Bone marrow aspirate smear. Single-cell crop
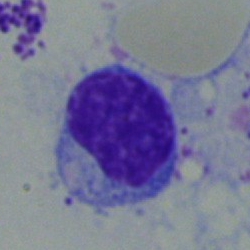 Showing a lymphocyte.